Peripheral blood film. 400×400 px: 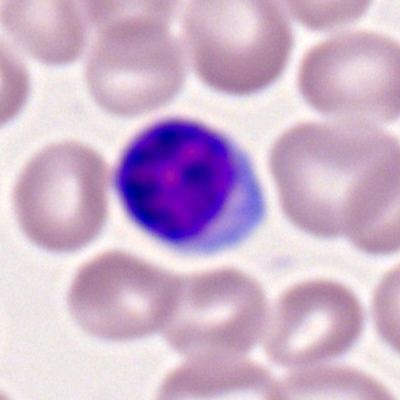Typical lymphocyte.